Brightfield microscopy, 40× oil immersion. Bone marrow smear
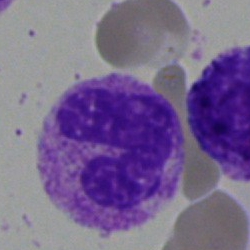Q: What is the morphological classification of this cell?
A: A band neutrophil.